Bone marrow smear: 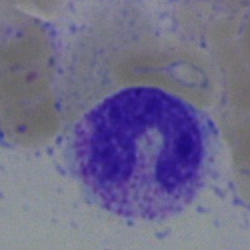{"cell_type": "polymorphonuclear neutrophil", "lineage": "myeloid"}